Bone marrow aspirate smear; single-cell crop; May-Grünwald-Giemsa/Pappenheim stain — 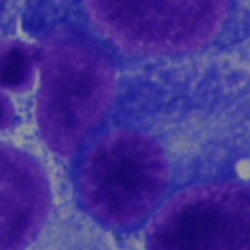

Morphology — plasma cell.